Bone marrow aspirate smear — 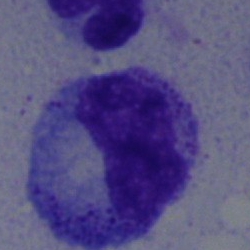Classification: metamyelocyte.